Bone marrow aspirate smear
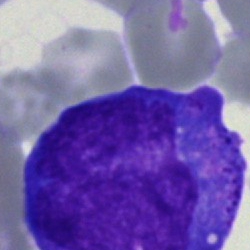
Cell = promyelocyte.